Bone marrow aspirate smear: 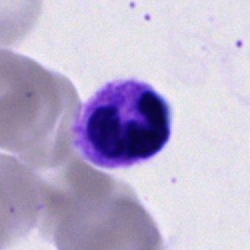

Cell at the center identified as a polymorphonuclear neutrophil.